Bone marrow aspirate smear
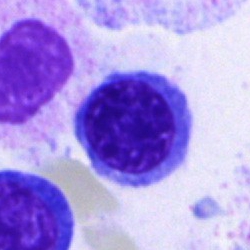
Cell type = erythroblast.